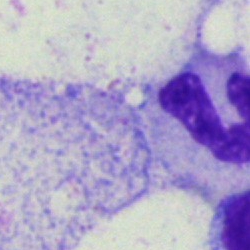
Q: What is shown here?
A: This is an artifact.